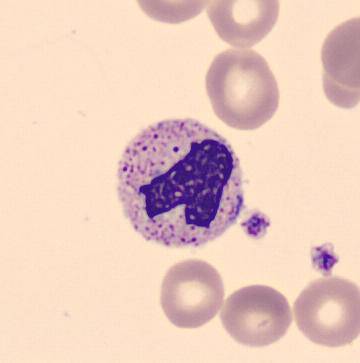Acquisition: Peripheral blood smear · 360 by 363 pixels.
{"cell_type": "neutrophil (band)"}